Bone marrow smear; 250×250 px.
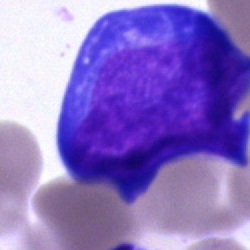Morphology — pronormoblast.